Bone marrow smear; cropped around one cell: 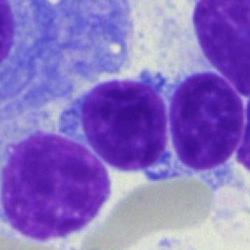 The morphological class is lymphocyte.